Bone marrow aspirate smear; 250×250; brightfield, 40× oil-immersion objective:
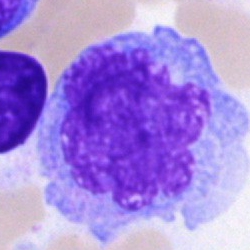

Showing a monocyte.